40× objective, oil immersion · cropped around one cell · bone marrow aspirate smear: 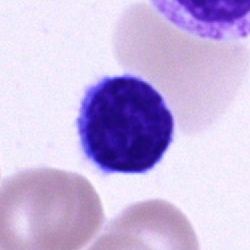Specimen: bone marrow smear.
Cell type: lymphocyte.